Brightfield microscopy, 40× oil immersion; bone marrow aspirate smear
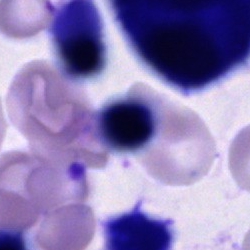
Morphology consistent with an unidentifiable cell.